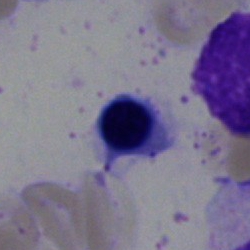 Specimen: bone marrow aspirate smear.
Classification: nucleated red cell.